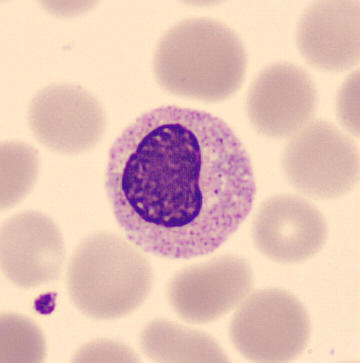

Metamyelocyte. Cropped around one cell · peripheral blood smear.